Brightfield, 40× oil-immersion objective · bone marrow aspirate smear — 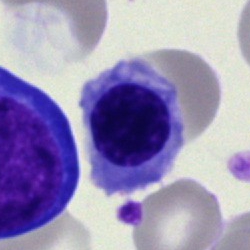

{"cell_type": "nucleated red cell", "lineage": "erythroid"}